Romanowsky-type stain · peripheral blood smear
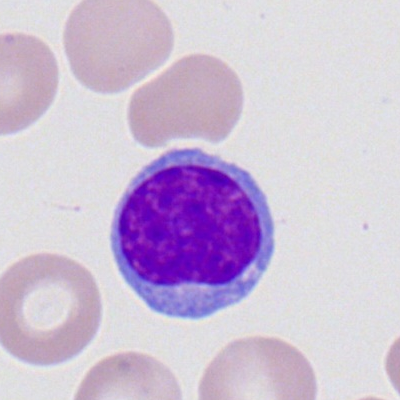Impression — lymphocyte.